Bone marrow smear; MGG-stained; single-cell crop: 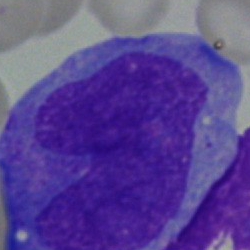Morphological class: monocyte.